Bone marrow smear
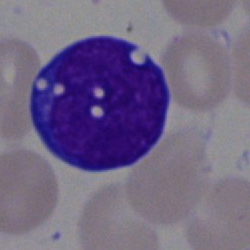Impression → blast.